Bone marrow smear
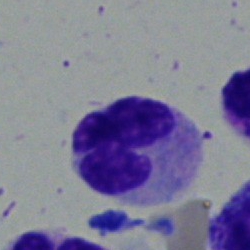
A monocyte.